Bone marrow aspirate smear
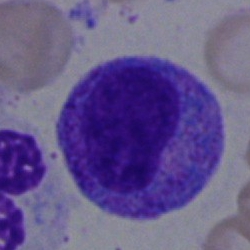Specimen: bone marrow smear.
Cell type: myelocyte.